Bone marrow smear
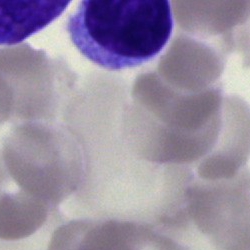

Specimen: bone marrow aspirate smear.
Cell type: artifact.